Bone marrow smear · field centered on one cell: 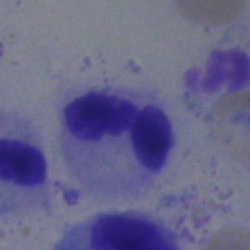 Morphological class: polymorphonuclear neutrophil.